Bone marrow aspirate smear; 250×250: 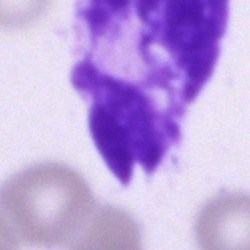
Specimen: bone marrow aspirate smear.
Cell: artifact.